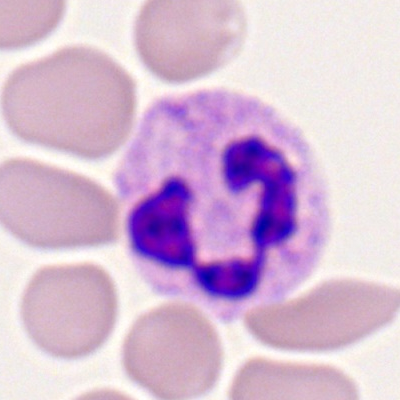
Q: Identify the cell.
A: It is a neutrophil (segmented).